Bone marrow aspirate smear · May-Grünwald-Giemsa stain: 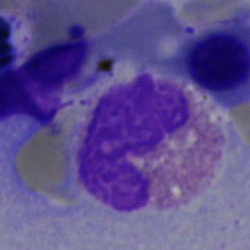
Cell type: eosinophilic granulocyte.